Bone marrow smear:
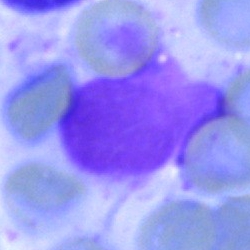Q: What is shown here?
A: It is an artefact.